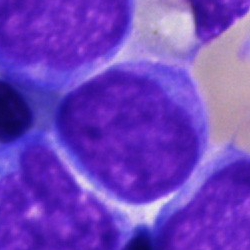Specimen: bone marrow smear.
Morphological class: blast.